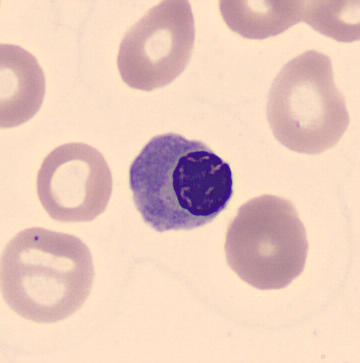 This is an erythroblast.
CellaVision DM96 · peripheral blood film.